Bone marrow aspirate smear:
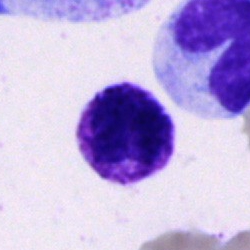Impression → basophilic granulocyte.